Peripheral blood film:
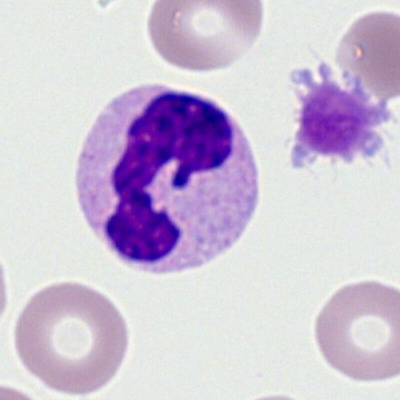 Cell = segmented neutrophil.